Peripheral blood film — 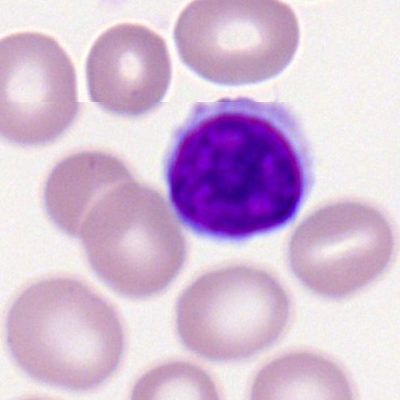

Q: What is shown here?
A: A typical lymphocyte.